Bone marrow aspirate smear:
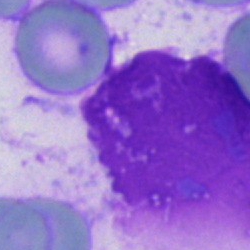 Morphology consistent with an artifact.